Bone marrow aspirate smear:
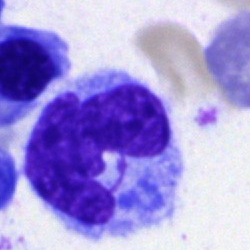 Impression — monocyte.